Bone marrow smear:
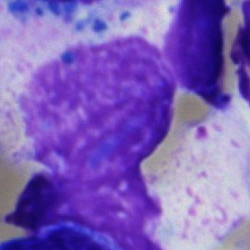Morphological class — artefact.